May-Grünwald-Giemsa stain. 250 by 250 pixels. Bone marrow smear
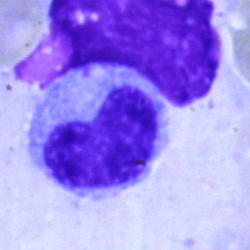
Cell at the center identified as a metamyelocyte.